Bone marrow aspirate smear:
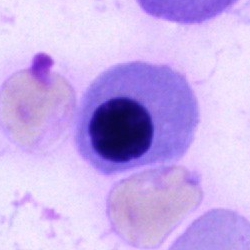Q: What is the morphological classification of this cell?
A: Nucleated red blood cell.